Bone marrow aspirate smear — 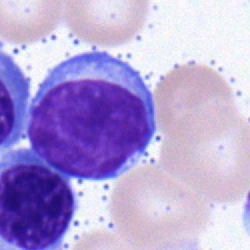

{"cell_type": "lymphocyte", "lineage": "lymphoid"}